Pappenheim-stained · bone marrow smear — 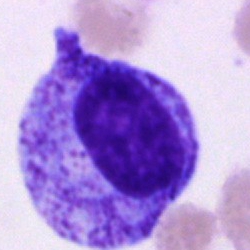

Promyelocyte.